Bone marrow smear. May-Grünwald-Giemsa/Pappenheim stain
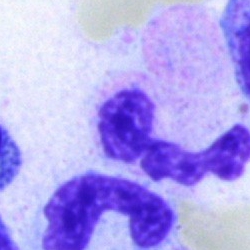 {"cell_type": "neutrophil (segmented)"}